40× objective, oil immersion. Bone marrow smear. Image size 250×250:
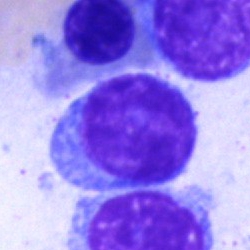
Lymphocyte.